Bone marrow smear. 250×250
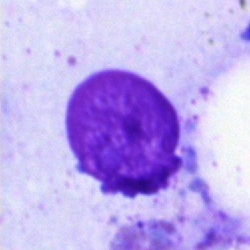

Cell — artefact.